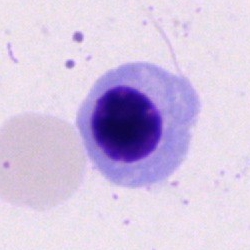

Bone marrow smear showing an erythroblast.